250×250. Bone marrow smear
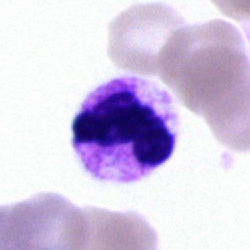Morphology — polymorphonuclear neutrophil.